250×250 px. Bone marrow aspirate smear
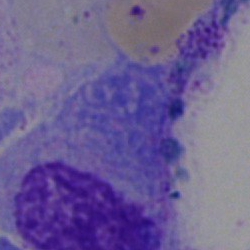
Morphological class: artifact.